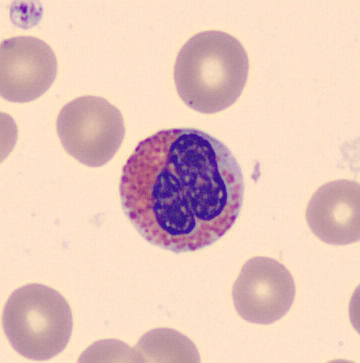Q: Identify the cell.
A: This is an eosinophil. MGG-stained; single-cell crop; peripheral blood smear.